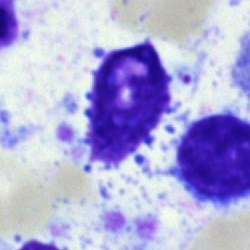Q: What is shown here?
A: It is an artifact.